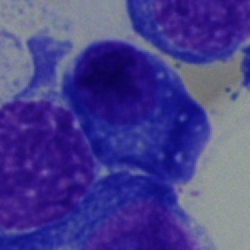The cell type is plasmacyte.